Romanowsky stain · peripheral blood film.
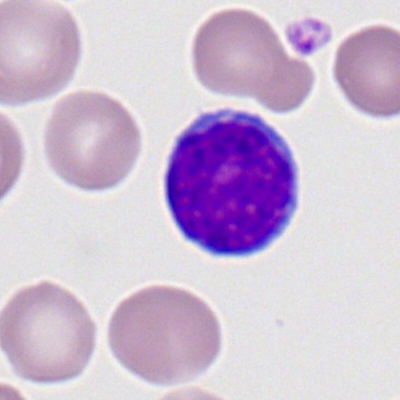Q: Which cell type is shown here?
A: Lymphocyte.